Brightfield, 100× oil-immersion objective; field centered on one cell; peripheral blood smear — 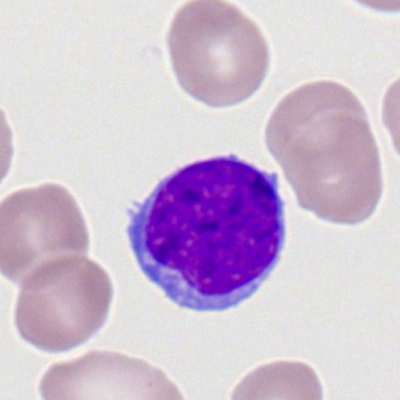The cell type is typical lymphocyte.